Bone marrow aspirate smear · May-Grünwald-Giemsa stain.
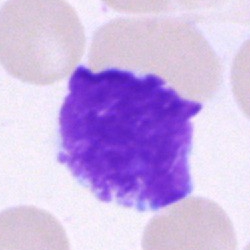
An artefact.